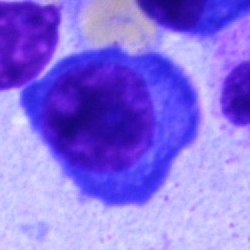Q: What type of cell is this?
A: It is a plasmacyte.